Bone marrow smear: 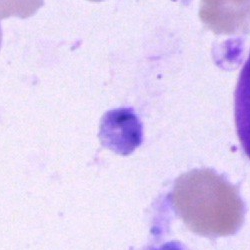The classification is artifact.